Bone marrow smear · 250 by 250 pixels.
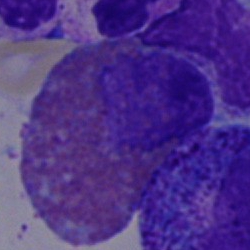

Classification — eosinophil.